Bone marrow aspirate smear:
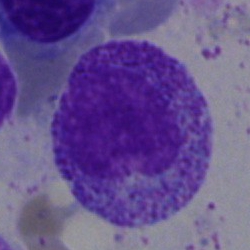Morphological class — promyelocyte.